Bone marrow smear. Pappenheim-stained.
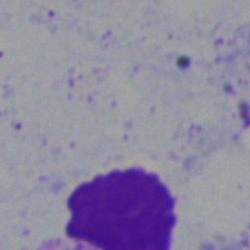Showing an artifact.